Peripheral blood film. 100× oil immersion. Image size 400×400
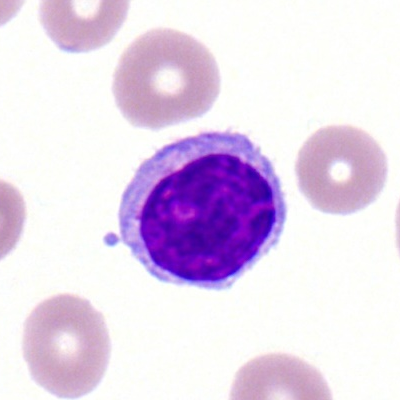Q: Which cell type is shown here?
A: It is a lymphocyte.